Bone marrow aspirate smear — 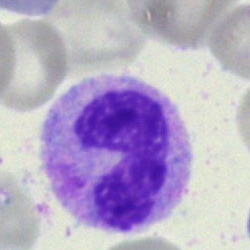Stab cell.